Bone marrow smear. Cropped around one cell. Pappenheim-stained — 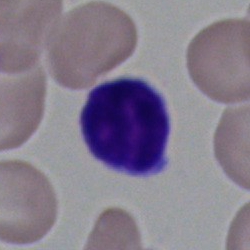 Lymphocyte.